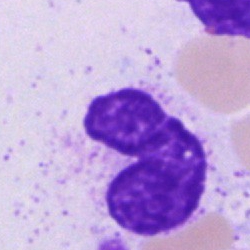 Morphological class — artefact.